Bone marrow aspirate smear; May-Grünwald-Giemsa stain:
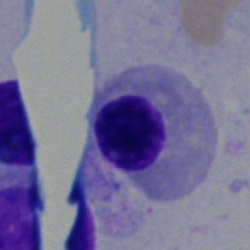Cell = normoblast.